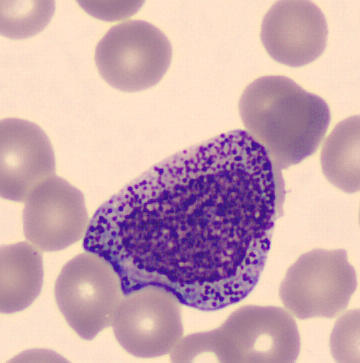
Image: Peripheral blood film.
Morphology — progranulocyte.